Peripheral blood film
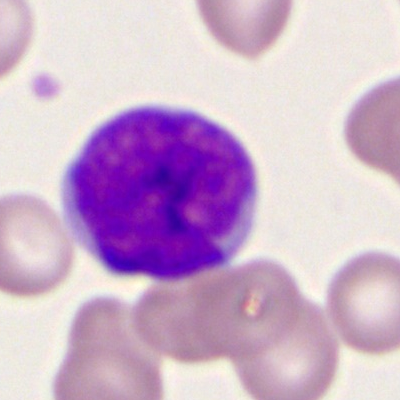 Q: Which cell type is shown here?
A: This is a myeloblast.